Brightfield microscopy, 40× oil immersion. Bone marrow aspirate smear.
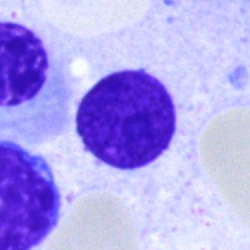
Cell — artifact.